Peripheral blood film; cell of interest centered in the field:
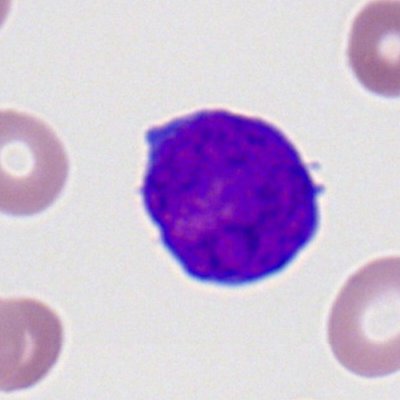

Impression — myeloblast.